Bone marrow smear.
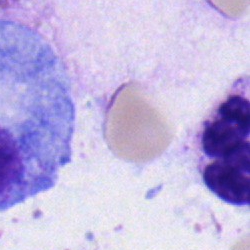
Cell at the center identified as a segmented neutrophil.